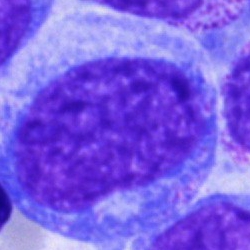
Q: What type of cell is this?
A: It is a blast cell.